Bone marrow aspirate smear.
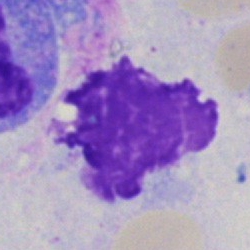
The cell type is artifact.